Bone marrow smear: 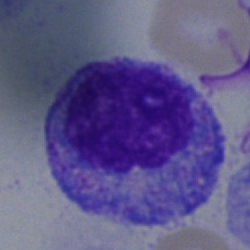Q: What cell is this?
A: A progranulocyte.